Bone marrow smear — 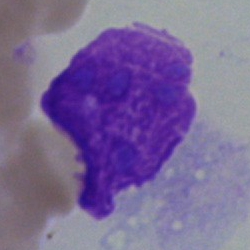 Cell type: artifact.